Bone marrow smear: 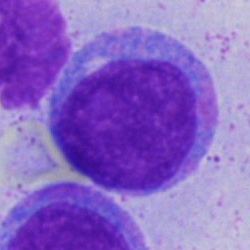Morphology consistent with a blast.